Bone marrow smear: 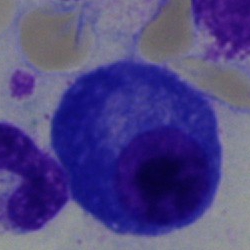
Cell type: plasma cell.